Bone marrow smear: 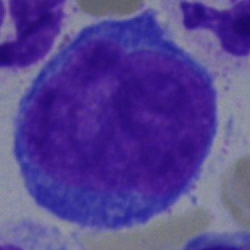Morphology consistent with a normoblast.